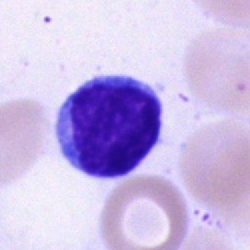
Q: Which cell type is shown here?
A: A lymphocyte.